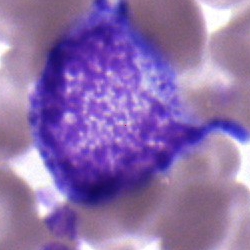
Morphology — myelocyte.